Bone marrow aspirate smear
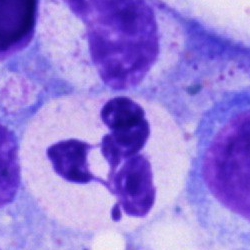Morphology consistent with a segmented neutrophil.